Bone marrow smear. Pappenheim-stained. 250 by 250 pixels
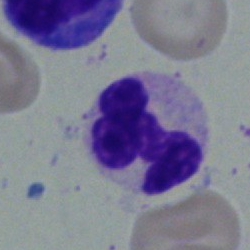{"cell_type": "polymorphonuclear neutrophil", "lineage": "myeloid"}